Bone marrow smear; 40× objective, oil immersion:
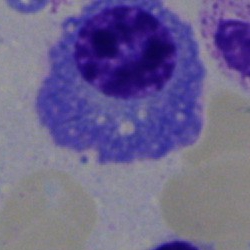A plasmacyte.